MGG-stained. Bone marrow aspirate smear: 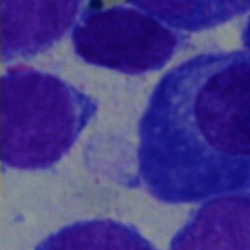
Classification — plasmacyte.